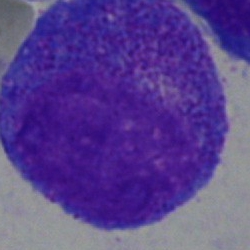
Q: Identify the cell.
A: It is a progranulocyte.